Peripheral blood smear. 100× oil immersion
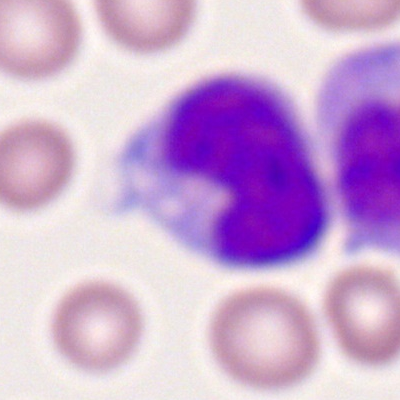 Q: What type of cell is this?
A: Monocyte.